Field centered on one cell; bone marrow smear.
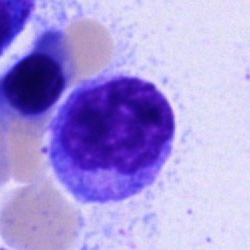

This is a lymphocyte.